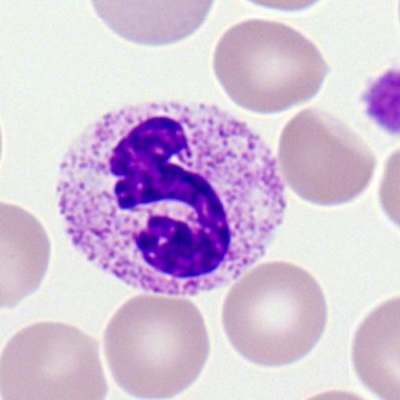
Specimen: peripheral blood smear.
Cell: segmented neutrophil.
Lineage: myeloid.